Bone marrow smear · MGG-stained:
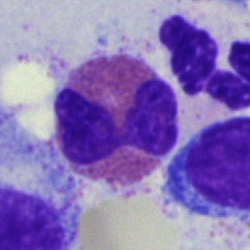

The cell type is eosinophilic granulocyte.